Bone marrow aspirate smear — 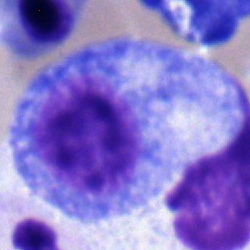 A promyelocyte.